Cropped around one cell; bone marrow smear — 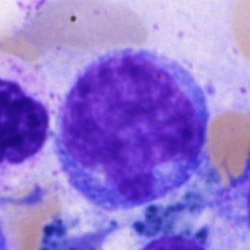 Morphology consistent with a monocyte.